Image size 250×250 · bone marrow aspirate smear.
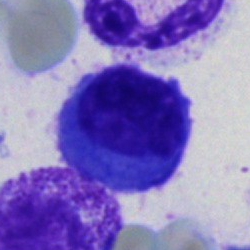
Showing a plasma cell.